Bone marrow smear: 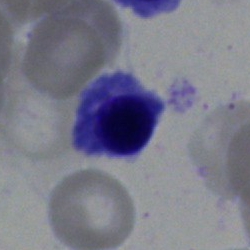

This is a normoblast.